Peripheral blood film · 360×363.
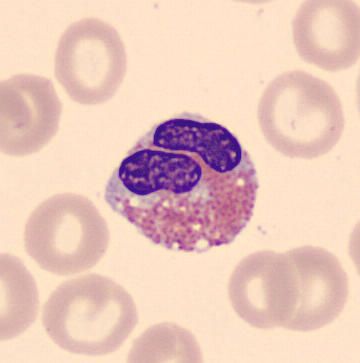

The cell shown is an eosinophil.